250 by 250 pixels; May-Grünwald-Giemsa stain; bone marrow aspirate smear
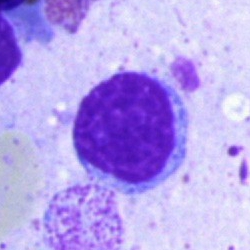 Cell type — lymphocyte.